Single-cell crop · 250 by 250 pixels · bone marrow aspirate smear.
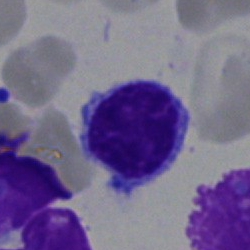 The cell type is lymphocyte.